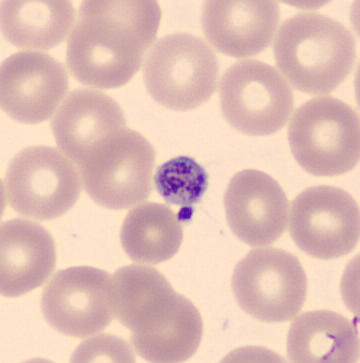Image: Peripheral blood film. Q: What is this?
A: This is a thrombocyte.